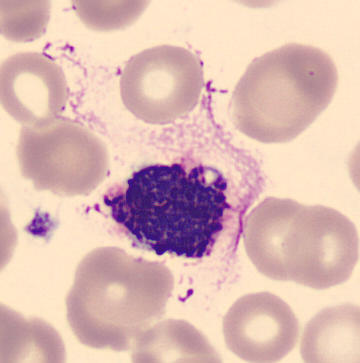 A basophil.